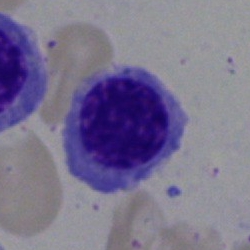

Morphology — normoblast.